Bone marrow aspirate smear.
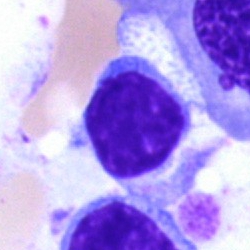 Morphology → lymphocyte.